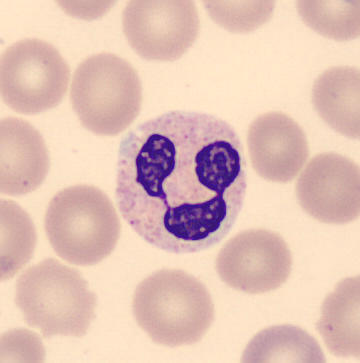 Peripheral blood film · May Grünwald-Giemsa stain. Q: What type of cell is this?
A: It is a segmented neutrophil.